Bone marrow aspirate smear:
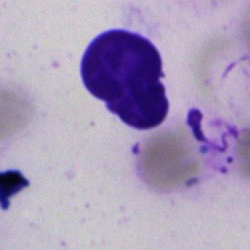

The morphological class is artifact.